Bone marrow smear; MGG-stained; brightfield microscopy, 40× oil immersion.
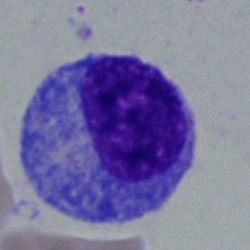Specimen: bone marrow aspirate smear.
Classification: progranulocyte.
Lineage: myeloid.